Bone marrow aspirate smear:
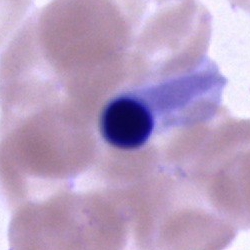Q: What is the morphological classification of this cell?
A: It is an erythroblast.